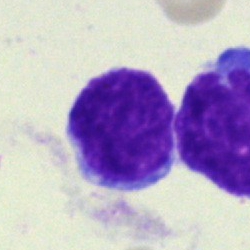Impression — lymphocyte.